250×250; bone marrow aspirate smear — 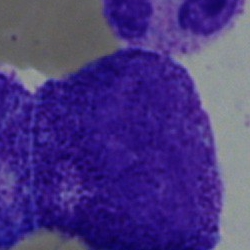Showing a progranulocyte.